Peripheral blood film:
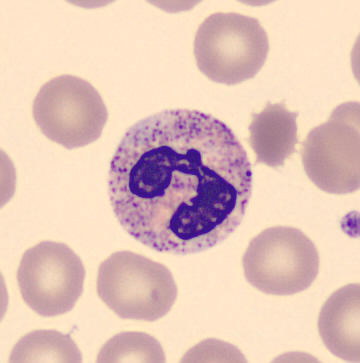 Cell — segmented neutrophil.